May-Grünwald-Giemsa/Pappenheim stain · bone marrow smear · 40× objective, oil immersion:
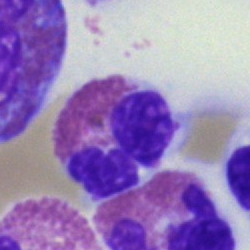

Q: Which cell type is shown here?
A: This is an eosinophilic granulocyte.